250 by 250 pixels · single-cell crop · bone marrow aspirate smear
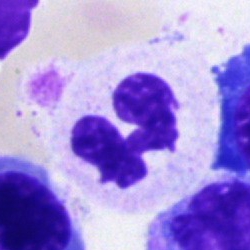
Cell at the center identified as a segmented neutrophil.